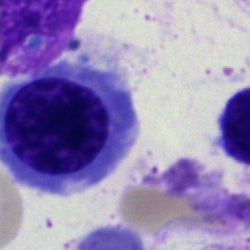 Q: What type of cell is this?
A: It is an erythroblast.